40× objective, oil immersion · bone marrow smear — 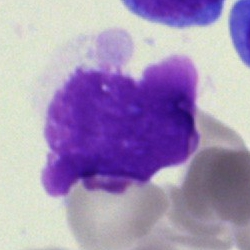
Q: What is shown here?
A: This is an artefact.